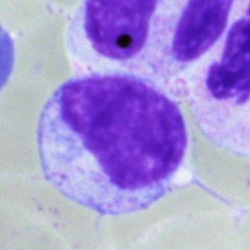

Bone marrow aspirate smear, cell at the center — myelocyte.